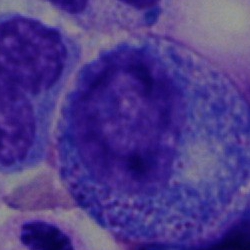Classification = myelocyte.